Bone marrow aspirate smear
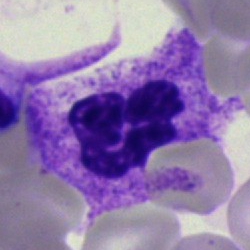

Morphological class: segmented neutrophil.